Bone marrow aspirate smear: 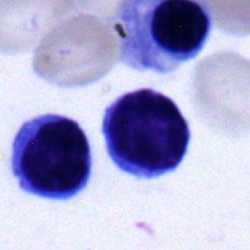

Showing a lymphocyte.